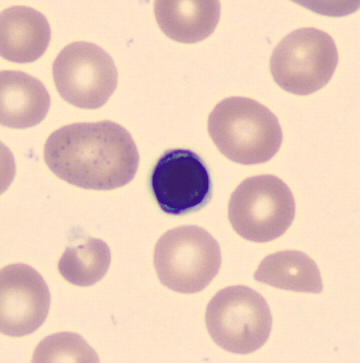
Preparation: Peripheral blood film. Impression → nucleated red blood cell.